Peripheral blood smear:
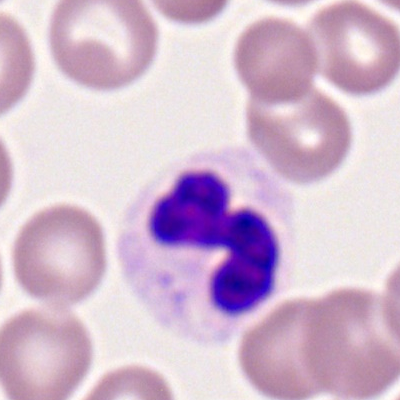 Morphology consistent with a polymorphonuclear neutrophil.